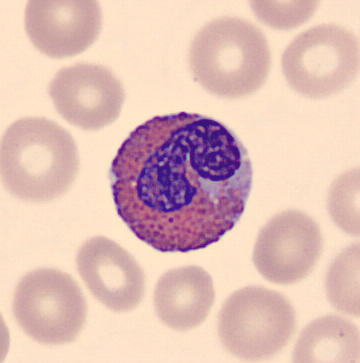Preparation: Peripheral blood smear · single-cell crop.
Morphology — eosinophil.